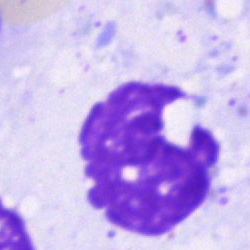
Bone marrow smear showing an artefact.